Bone marrow aspirate smear — 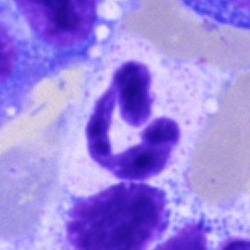Morphology consistent with a neutrophil (segmented).